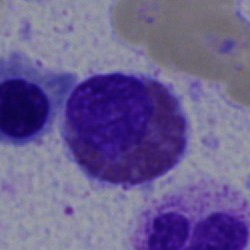
Showing an eosinophil.